Cell of interest centered in the field · image size 250×250 · bone marrow smear
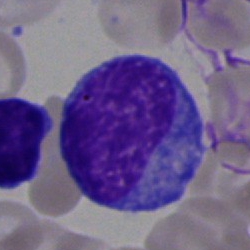 Q: What type of cell is this?
A: It is a lymphocyte.